Bone marrow aspirate smear — 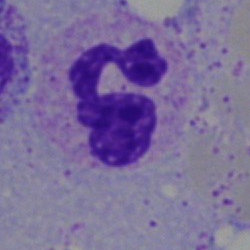Cell = neutrophil (segmented).